250 by 250 pixels; bone marrow smear:
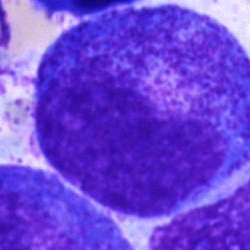 This is a promyelocyte.